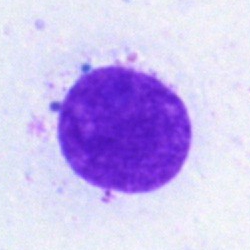
{"cell_type": "artefact"}